Bone marrow aspirate smear:
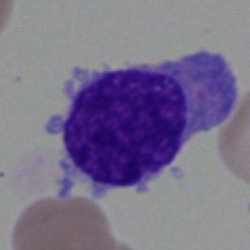
Cell — lymphocyte.